Bone marrow aspirate smear — 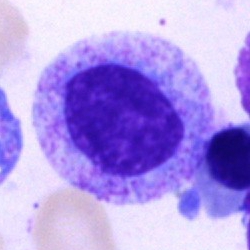

{"cell_type": "progranulocyte"}